Field centered on one cell. Bone marrow aspirate smear — 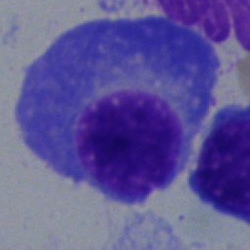
The classification is plasma cell.